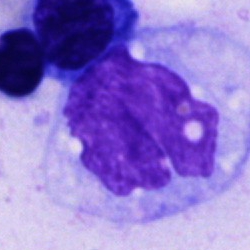 Specimen: bone marrow smear.
Classification: monocyte.